Bone marrow aspirate smear
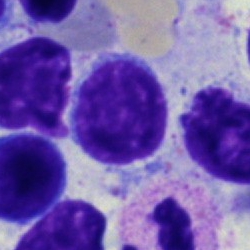

Q: Which cell type is shown here?
A: Lymphocyte.